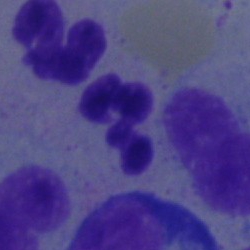

Morphological class = polymorphonuclear neutrophil.